Field centered on one cell · May-Grünwald-Giemsa/Pappenheim stain · bone marrow smear.
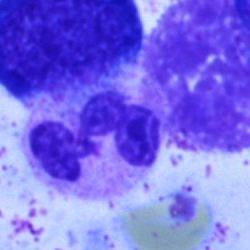Morphology — polymorphonuclear neutrophil.